Peripheral blood smear · 100× oil immersion — 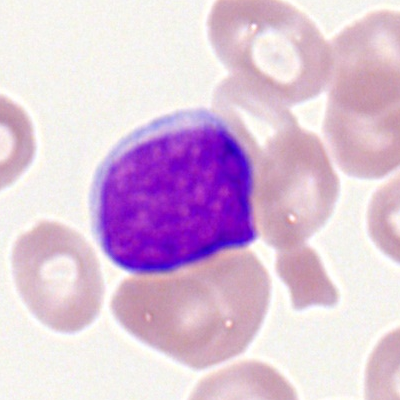 Cell at the center identified as a typical lymphocyte.